250×250. Bone marrow aspirate smear. Brightfield, 40× oil-immersion objective
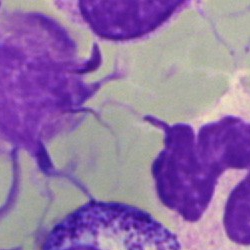
Cell at the center identified as an artefact.